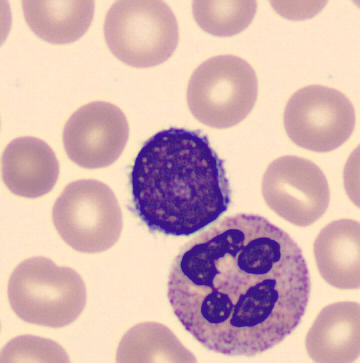 Peripheral blood smear.
Impression — lymphocyte.